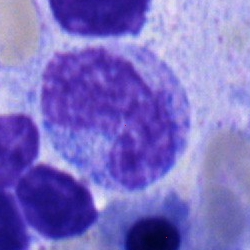{"cell_type": "stab cell", "lineage": "myeloid"}